Peripheral blood film · cell of interest centered in the field · Romanowsky stain.
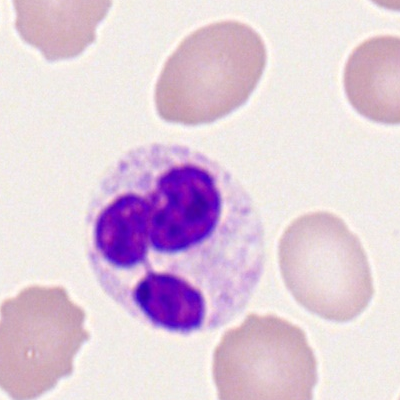

Cell = neutrophil (segmented).